Bone marrow aspirate smear.
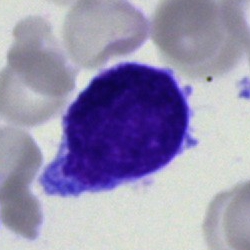Cell at the center identified as a blast.